Bone marrow smear: 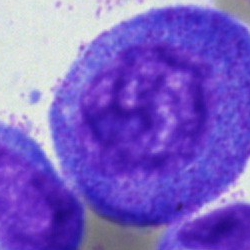Q: Identify the cell.
A: Promyelocyte.